Bone marrow aspirate smear.
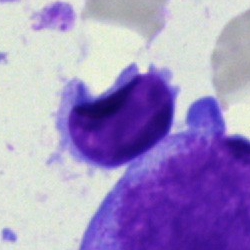 The cell is lymphocyte.